Bone marrow smear; 250×250; May-Grünwald-Giemsa stain.
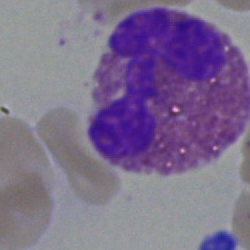
Showing an eosinophil.